Bone marrow smear
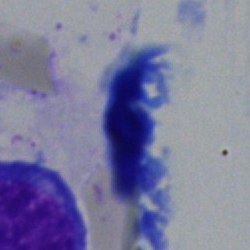 Specimen: bone marrow aspirate smear.
Classification: artefact.